Bone marrow smear
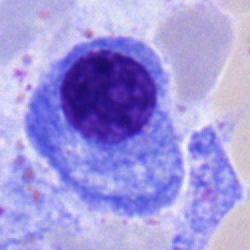Specimen: bone marrow aspirate smear.
Classification: plasma cell.
Lineage: lymphoid.